Bone marrow smear — 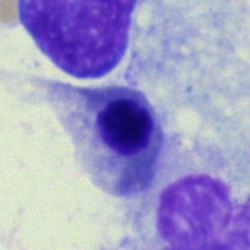 Morphology consistent with a nucleated red blood cell.